Bone marrow smear. Image size 250×250. 40× oil immersion — 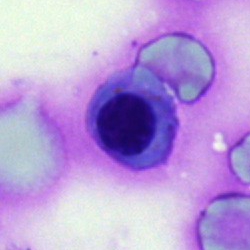

Q: What is the morphological classification of this cell?
A: A nucleated red blood cell.